Bone marrow aspirate smear; May-Grünwald-Giemsa stain
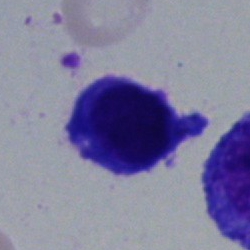 Specimen: bone marrow smear.
Cell: lymphocyte.